Bone marrow aspirate smear — 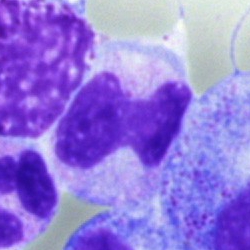
Band-form neutrophil.